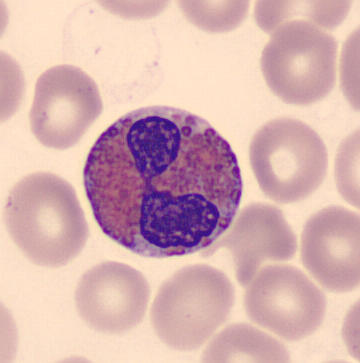Image size 360×363. Specimen: peripheral blood film.
Morphological class: eosinophil.
Lineage: myeloid.